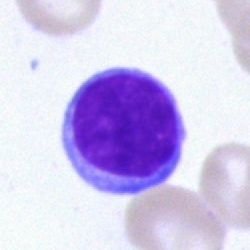 Morphology — blast cell.